Bone marrow aspirate smear: 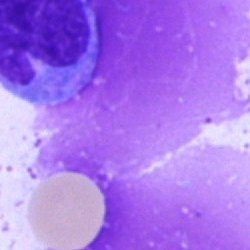

Q: What is shown here?
A: It is an artifact.